Bone marrow smear
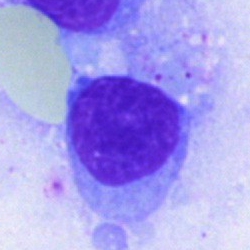Morphology consistent with a plasma cell.